Bone marrow smear.
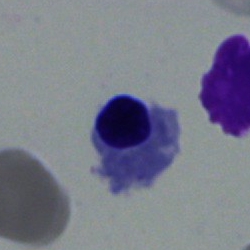Morphology consistent with a normoblast.